Bone marrow smear:
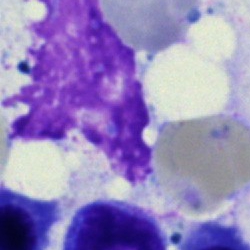Artifact.